Peripheral blood film · image size 360×363.
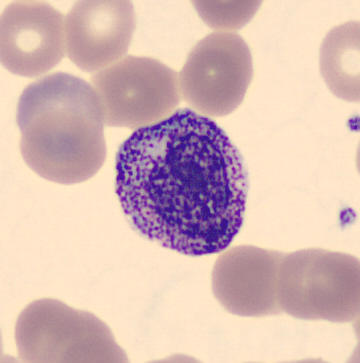
Cell — myelocyte.